Bone marrow smear:
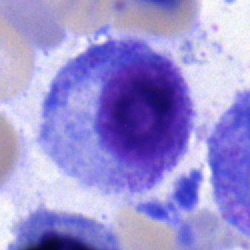

The cell shown is a progranulocyte.